250 by 250 pixels; bone marrow aspirate smear
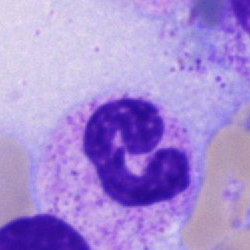 Impression → polymorphonuclear neutrophil.